400 by 400 pixels. M8 digital microscope (Precipoint), 100× oil immersion. Peripheral blood smear.
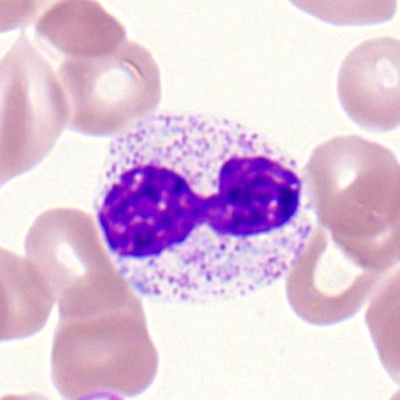 Classification: neutrophil (segmented).